Bone marrow smear.
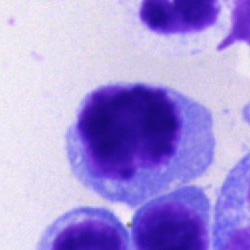

The morphological class is nucleated red blood cell.